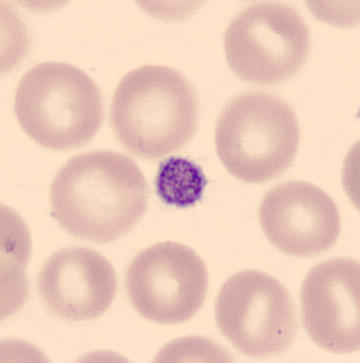Specimen: peripheral blood smear.
Morphological class: platelet.